Bone marrow aspirate smear. Cropped around one cell.
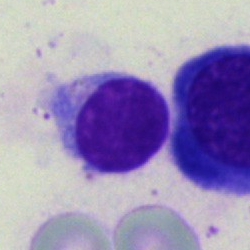 Cell at the center identified as a lymphocyte.